Brightfield microscopy, 40× oil immersion; bone marrow aspirate smear; May-Grünwald-Giemsa stain
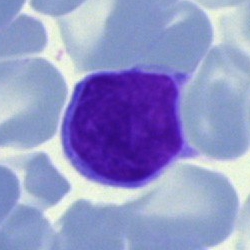 Cell type — lymphocyte.